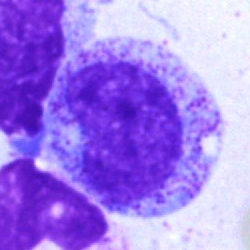 A metamyelocyte.